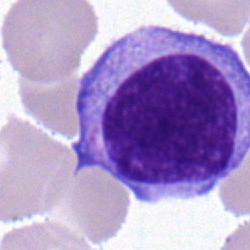

A lymphocyte on a bone marrow smear.